Bone marrow smear — 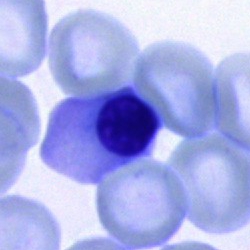Morphology → erythroblast.